Bone marrow aspirate smear:
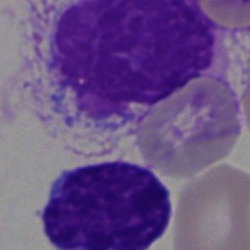 Morphology consistent with an artefact.